Bone marrow aspirate smear
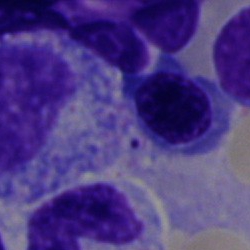 Morphology consistent with a nucleated red cell.